MGG-stained. 40× oil immersion. Bone marrow aspirate smear — 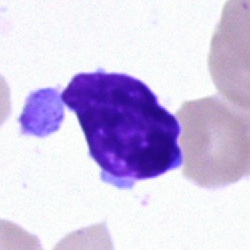 {"cell_type": "artefact"}